Brightfield microscopy, 40× oil immersion. Bone marrow aspirate smear. Single-cell crop — 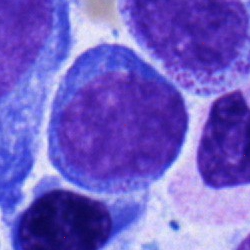
The cell shown is a blast.